Bone marrow smear; May-Grünwald-Giemsa/Pappenheim stain; image size 250×250 — 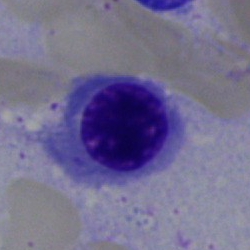

The cell type is nucleated red blood cell.